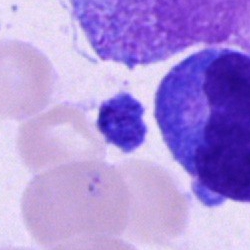 Single-cell crop from a bone marrow smear: unidentifiable cell.